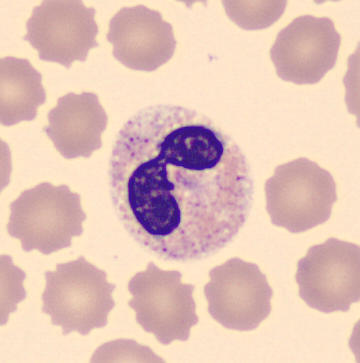 Cell type = segmented neutrophil.

Image: Automated cell imaging (CellaVision DM96). MGG stain. Peripheral blood film.